Peripheral blood smear: 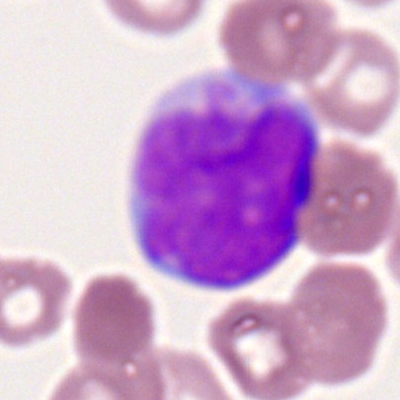

Classification: myeloblast.